Bone marrow aspirate smear
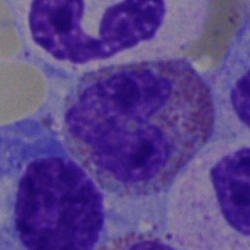

Morphological class: eosinophil.